Bone marrow smear
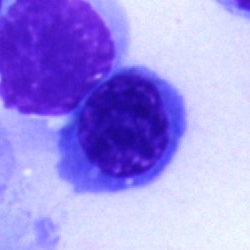Showing a nucleated red cell.